Bone marrow aspirate smear.
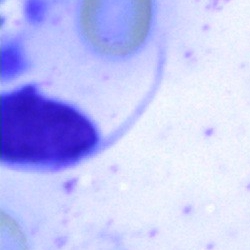

The cell shown is an artifact.